May-Grünwald-Giemsa stain · bone marrow aspirate smear · image size 250×250.
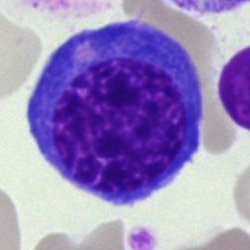

Impression → normoblast.